Cropped around one cell; 250×250 px; bone marrow aspirate smear — 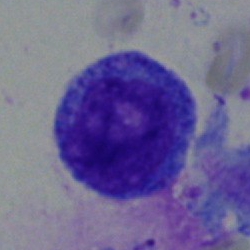 Q: Identify the cell.
A: This is a progranulocyte.